Bone marrow aspirate smear
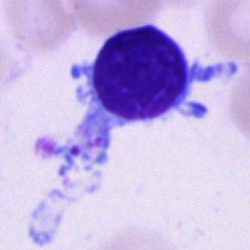 An unidentifiable cell.